Bone marrow aspirate smear:
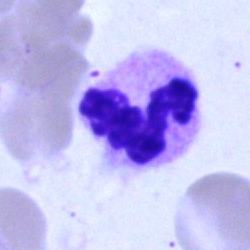
A polymorphonuclear neutrophil.